Bone marrow aspirate smear; May-Grünwald-Giemsa/Pappenheim stain — 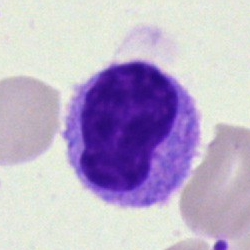

Specimen: bone marrow aspirate smear.
Morphological class: lymphocyte.
Lineage: lymphoid.